Bone marrow aspirate smear — 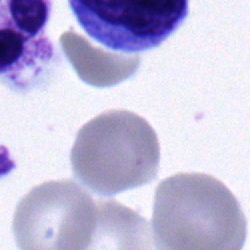 Specimen: bone marrow smear.
Cell type: monocyte.